Bone marrow smear
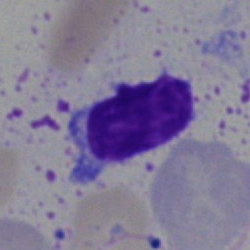
Cell at the center identified as a lymphocyte.